Bone marrow aspirate smear. Cell of interest centered in the field: 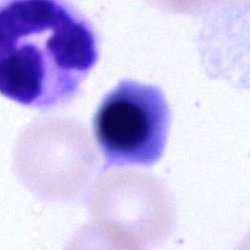
Classification — nucleated red cell.